May-Grünwald-Giemsa/Pappenheim stain · bone marrow aspirate smear.
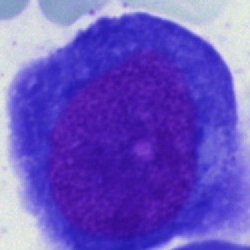Q: What cell is this?
A: This is a proerythroblast.